Cropped around one cell. 40× oil immersion. Bone marrow smear:
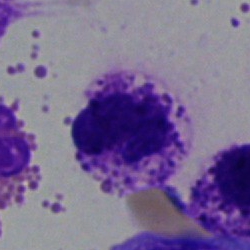

Basophilic granulocyte.